Bone marrow smear
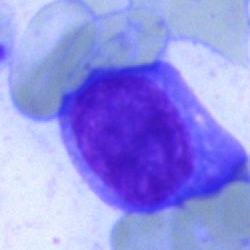
Specimen: bone marrow aspirate smear.
Cell: plasma cell.
Lineage: lymphoid.